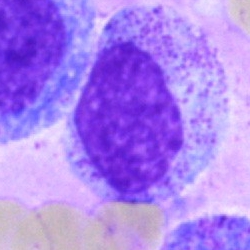 Cell — myelocyte.